May-Grünwald-Giemsa stain; image size 250×250; bone marrow smear.
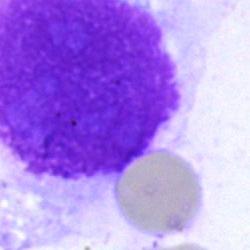

Cell — artifact.